Peripheral blood smear.
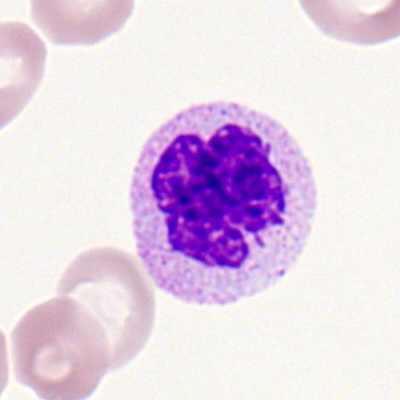 Q: Which cell type is shown here?
A: It is a neutrophil (segmented).